Bone marrow smear. Brightfield, 40× oil-immersion objective. 250 by 250 pixels.
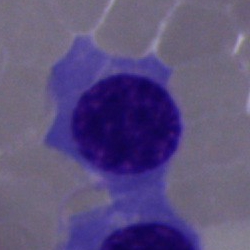Specimen: bone marrow smear.
Morphological class: normoblast.